250×250 px; bone marrow smear — 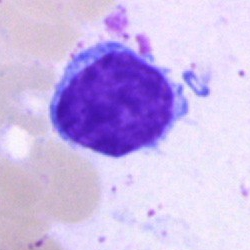

Q: Which cell type is shown here?
A: It is a lymphocyte.